Bone marrow aspirate smear
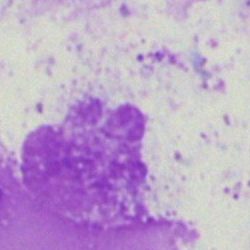
The cell type is artifact.